Pappenheim-stained. 250×250. Bone marrow aspirate smear: 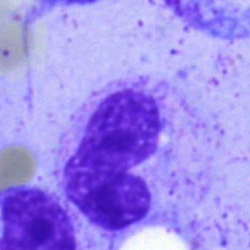

Q: Which cell type is shown here?
A: It is a band neutrophil.